Bone marrow aspirate smear · May-Grünwald-Giemsa/Pappenheim stain:
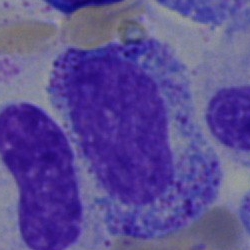

Specimen: bone marrow smear.
Cell: promyelocyte.
Lineage: myeloid.